Bone marrow smear:
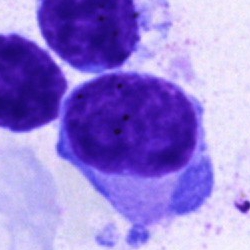
This is a blast.